Bone marrow smear; single-cell crop.
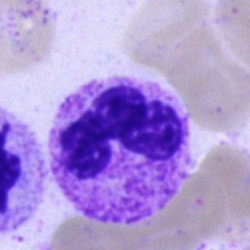
Q: What is the morphological classification of this cell?
A: It is a polymorphonuclear neutrophil.